Bone marrow smear · image size 250×250 · MGG-stained: 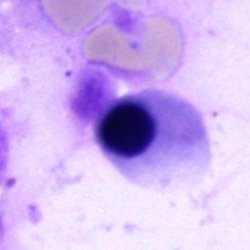

Q: What type of cell is this?
A: Normoblast.